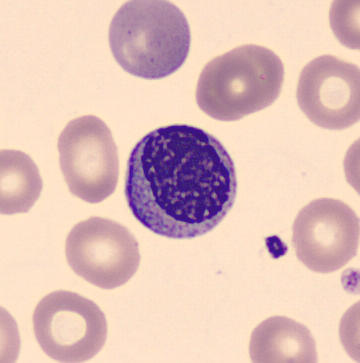

Q: What is shown here?
A: Myelocyte.

Peripheral blood film.